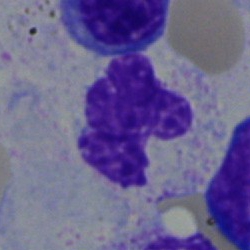 Q: What is the morphological classification of this cell?
A: This is a polymorphonuclear neutrophil.